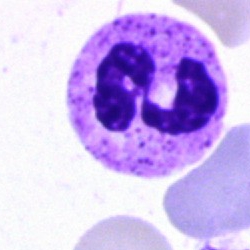
Cell type = polymorphonuclear neutrophil.